Peripheral blood film. Field centered on one cell:
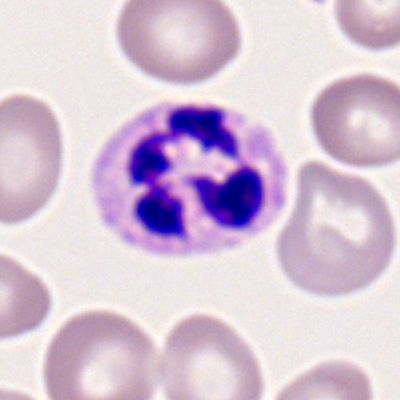Showing a segmented neutrophil.